Bone marrow smear. 40× oil immersion
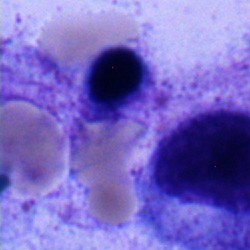

Morphological class = normoblast.